Bone marrow smear. 250×250 px. May-Grünwald-Giemsa/Pappenheim stain.
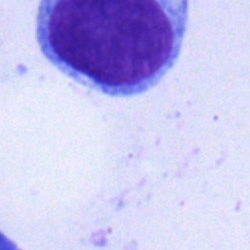

Classification = lymphocyte.